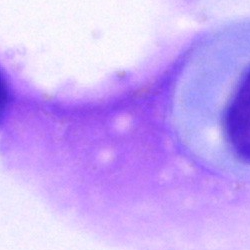
Q: What is shown here?
A: This is an artifact.